250 by 250 pixels. Pappenheim-stained. Bone marrow aspirate smear:
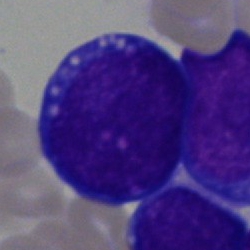 Morphology consistent with a blast.